Bone marrow aspirate smear
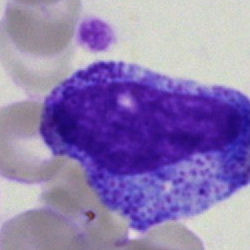

The morphological class is progranulocyte.